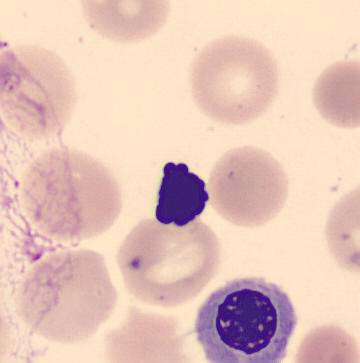Peripheral blood film. The cell is normoblast.